Peripheral blood film — 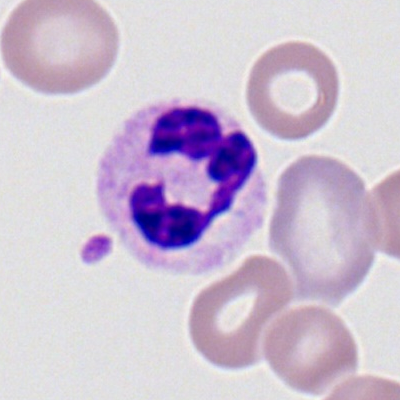Cell at the center identified as a polymorphonuclear neutrophil.